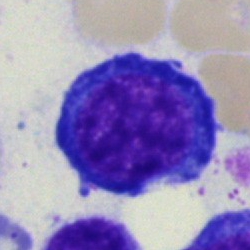

A nucleated red cell on a bone marrow smear.